Bone marrow aspirate smear.
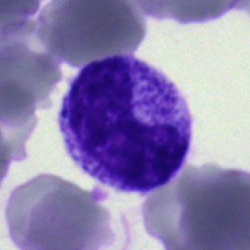

Metamyelocyte.